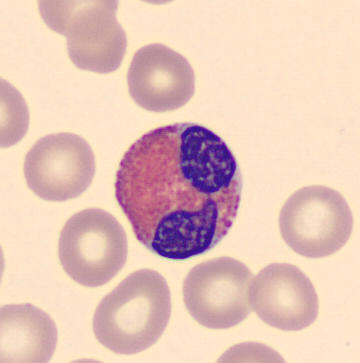The cell is eosinophilic granulocyte.

Acquisition: Peripheral blood film.